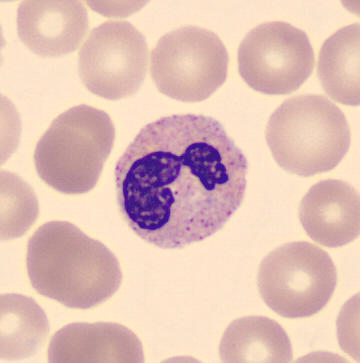

Single-cell crop from a peripheral blood smear: polymorphonuclear neutrophil.